Bone marrow smear.
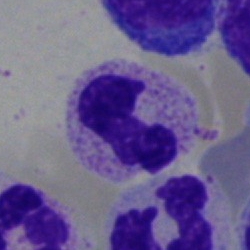Showing a neutrophil (segmented).